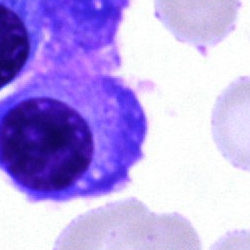Morphology — plasmacyte.